Bone marrow aspirate smear; May-Grünwald-Giemsa stain: 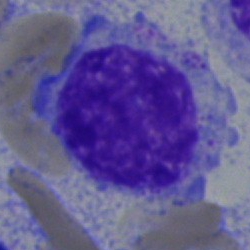

Q: What cell is this?
A: Myelocyte.